40× objective, oil immersion; bone marrow aspirate smear — 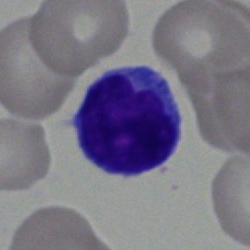 The classification is lymphocyte.